Cell of interest centered in the field; peripheral blood film
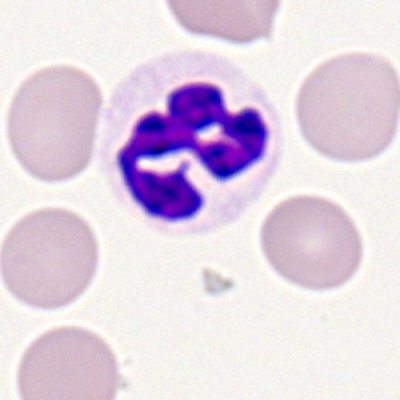

Cell at the center identified as a polymorphonuclear neutrophil.